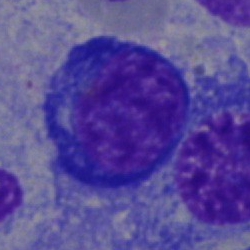
Q: What type of cell is this?
A: It is a nucleated red blood cell.